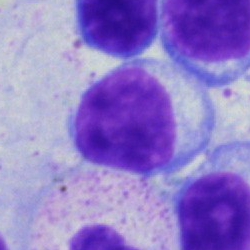{"cell_type": "lymphocyte", "lineage": "lymphoid"}